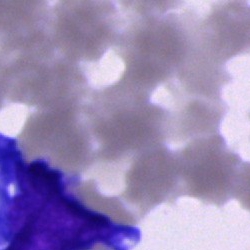Single-cell crop from a bone marrow smear: blast cell.